Cell of interest centered in the field; bone marrow smear.
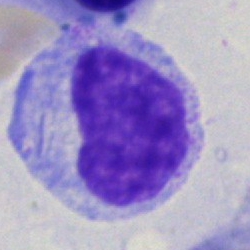

The cell type is myelocyte.